Bone marrow aspirate smear.
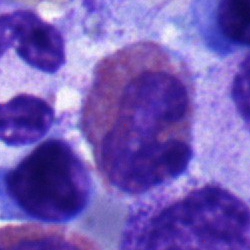
Morphology — eosinophilic granulocyte.